Bone marrow smear. 40× oil immersion: 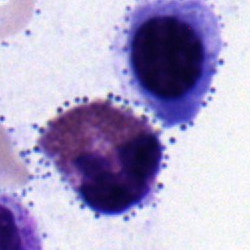
An eosinophil.